Bone marrow aspirate smear
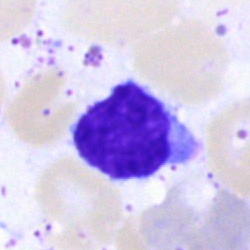Cell type — lymphocyte.